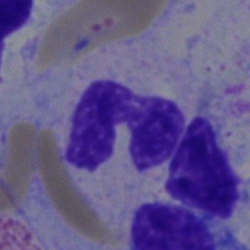 Impression — segmented neutrophil.